Bone marrow smear — 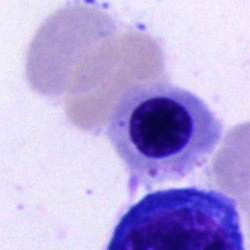
Specimen: bone marrow smear.
Cell: normoblast.
Lineage: erythroid.